Cell of interest centered in the field; peripheral blood film:
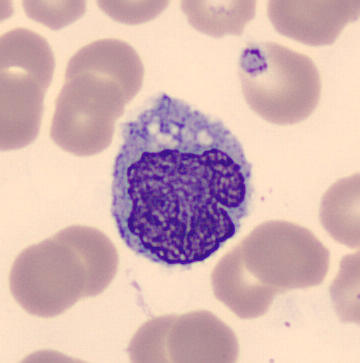Classification = monocyte.